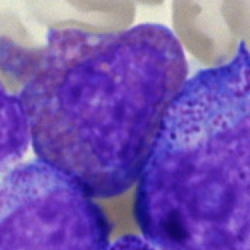

Cell at the center identified as a promyelocyte.